Bone marrow smear · image size 250×250
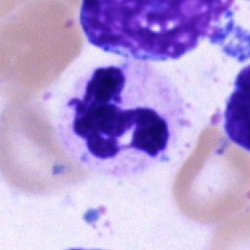Morphology → segmented neutrophil.